Bone marrow smear
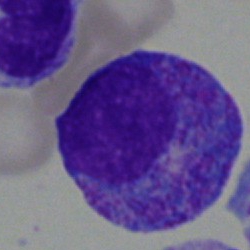

Progranulocyte.